Bone marrow aspirate smear · May-Grünwald-Giemsa/Pappenheim stain.
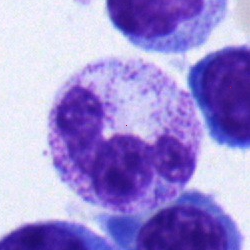Q: Identify the cell.
A: A segmented neutrophil.